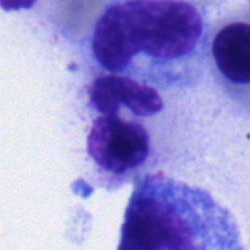
Bone marrow aspirate smear, cell at the center — neutrophil (segmented).